Bone marrow smear. Cropped around one cell — 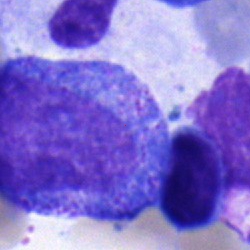

Showing a promyelocyte.